Bone marrow aspirate smear: 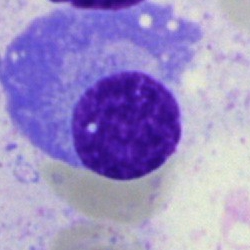
Impression → plasma cell.